Bone marrow aspirate smear: 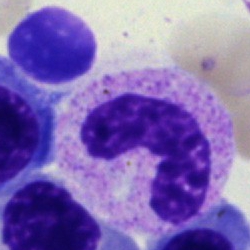Cell = neutrophil (band).